Bone marrow aspirate smear — 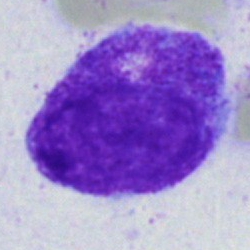
Classification — myelocyte.